Bone marrow aspirate smear.
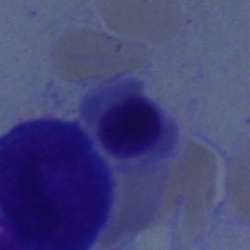

Morphology consistent with an erythroblast.